Bone marrow aspirate smear. 250×250.
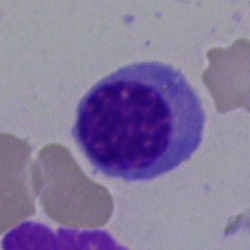
Specimen: bone marrow aspirate smear.
Morphological class: erythroblast.
Lineage: erythroid.